250×250 px · bone marrow smear — 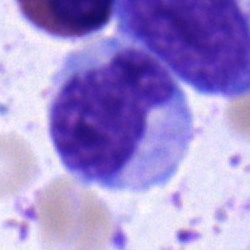Q: Which cell type is shown here?
A: It is a metamyelocyte.